Bone marrow aspirate smear. Brightfield microscopy, 40× oil immersion: 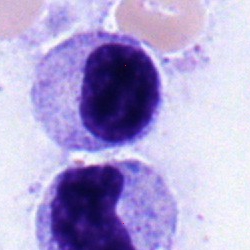

Morphology → myelocyte.